Peripheral blood film. Imaged on a CellaVision DM96 analyser:
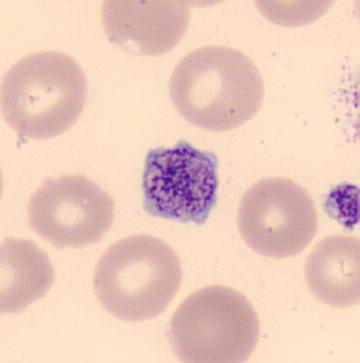

Platelet.